Cropped around one cell · brightfield microscopy, 40× oil immersion · bone marrow smear
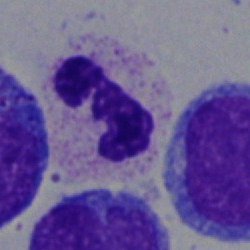Q: What is the morphological classification of this cell?
A: A neutrophil (segmented).